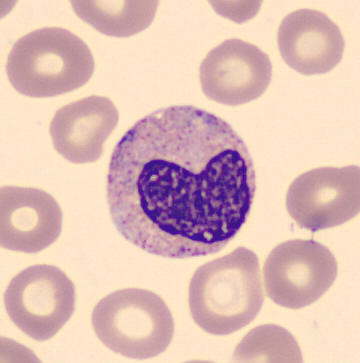The cell shown is a metamyelocyte. Image: Peripheral blood film.